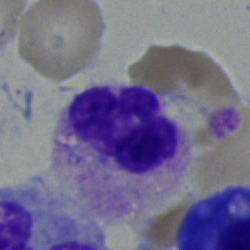

A neutrophil (segmented).